Bone marrow smear:
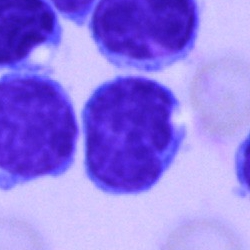

Showing a lymphocyte.